Bone marrow aspirate smear. MGG-stained
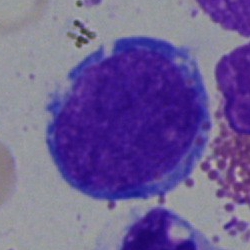Q: What is shown here?
A: Blast.